Bone marrow smear. Field centered on one cell — 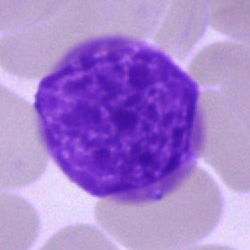Cell — artefact.